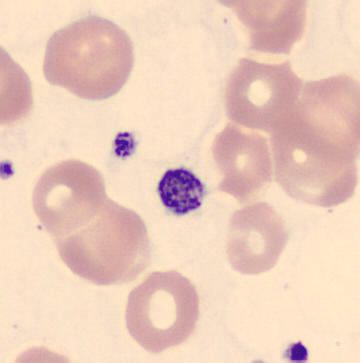 Cell type = platelet (thrombocyte).